Bone marrow aspirate smear · May-Grünwald-Giemsa stain.
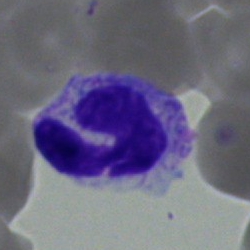
A segmented neutrophil.